250×250. Cropped around one cell. Bone marrow smear.
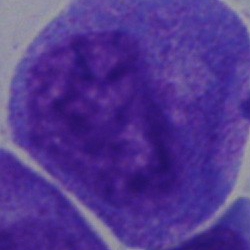Specimen: bone marrow aspirate smear.
Classification: promyelocyte.